Single-cell crop. Bone marrow smear.
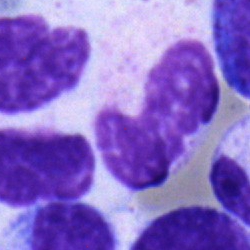
Q: What cell is this?
A: This is a neutrophil (band).